Bone marrow aspirate smear: 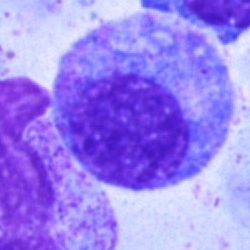 Showing a progranulocyte.